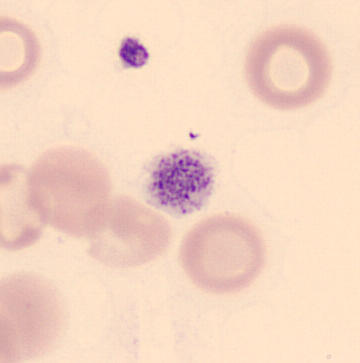

A platelet.

Preparation: Peripheral blood film.